Bone marrow smear.
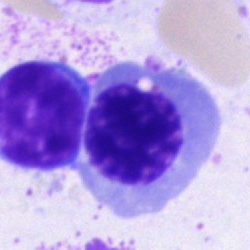 Erythroblast.